Bone marrow smear
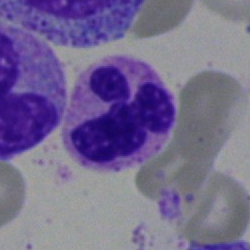
Morphological class — segmented neutrophil.